Bone marrow aspirate smear:
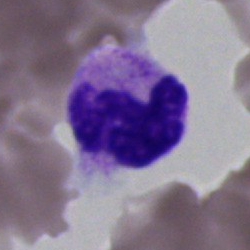

Cell at the center identified as a neutrophil (segmented).